May-Grünwald-Giemsa stain · bone marrow smear: 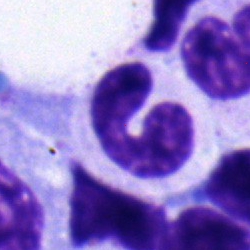 Classification — band neutrophil.